250 by 250 pixels; bone marrow smear.
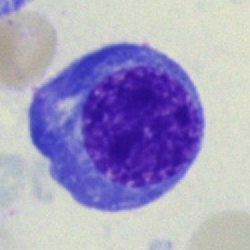 Morphological class = nucleated red blood cell.